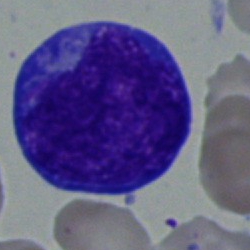

Q: What is shown here?
A: It is a blast.